Bone marrow smear: 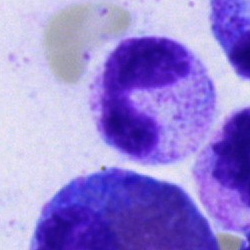Q: What type of cell is this?
A: A neutrophil (segmented).